Bone marrow aspirate smear:
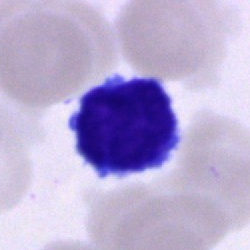

This is a lymphocyte.